Bone marrow smear · 40× objective, oil immersion: 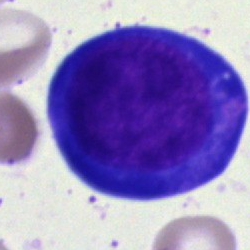 Q: What cell is this?
A: It is a proerythroblast.